Bone marrow smear:
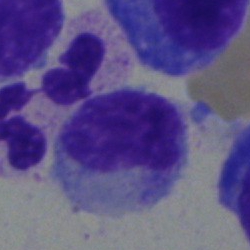
Morphology → metamyelocyte.